250×250 px. Bone marrow aspirate smear. 40× objective, oil immersion — 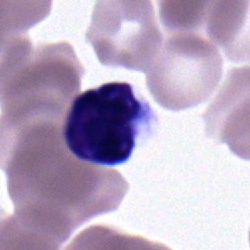

This is a lymphocyte.